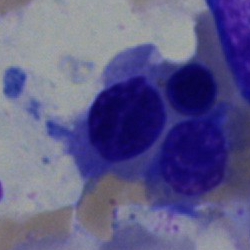

Cell: erythroblast.